Bone marrow smear; 40× oil immersion; 250×250
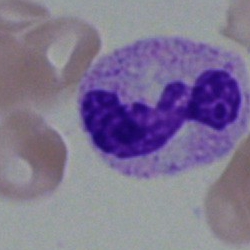

{"cell_type": "polymorphonuclear neutrophil"}